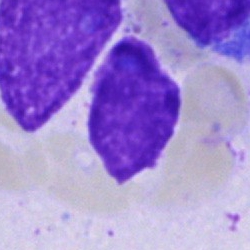 Artifact.